Bone marrow aspirate smear — 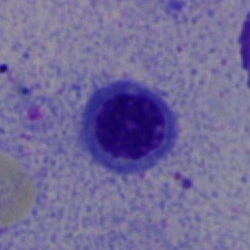
Showing a nucleated red blood cell.